Peripheral blood smear. Cropped around one cell — 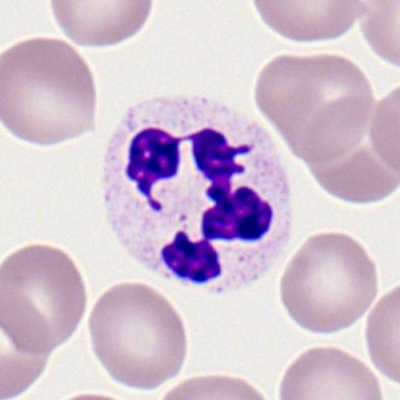 Showing a segmented neutrophil.